Bone marrow aspirate smear.
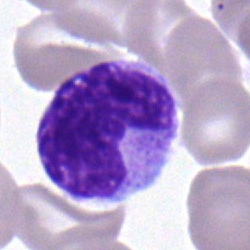

Morphology consistent with a monocyte.